Bone marrow aspirate smear: 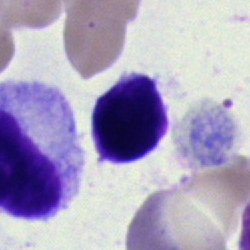Cell type = lymphocyte.